Bone marrow smear.
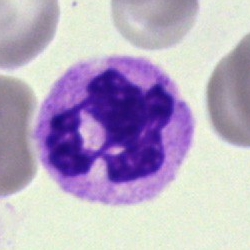

Q: Identify the cell.
A: This is a polymorphonuclear neutrophil.